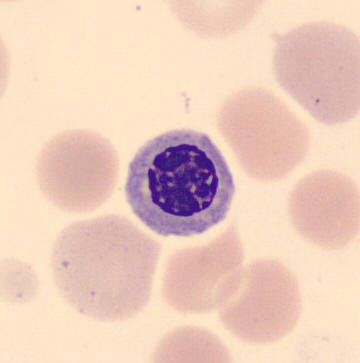Preparation: Peripheral blood film.

Nucleated red blood cell.